Peripheral blood film · single-cell crop · 400×400.
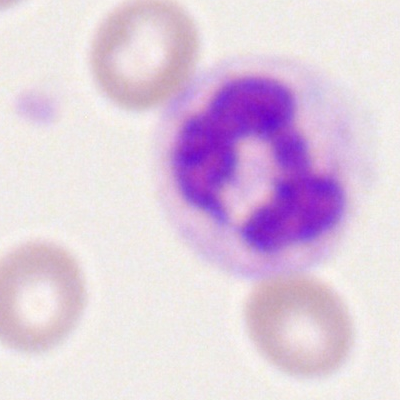Showing a neutrophil (segmented).